Peripheral blood smear.
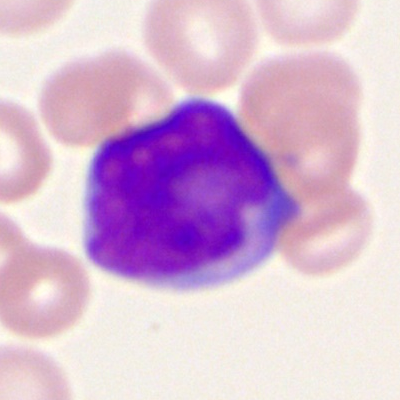

Cell = myeloblast.